Cropped around one cell. Bone marrow aspirate smear. 40× oil immersion: 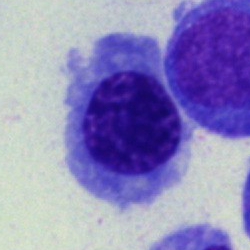

Showing a nucleated red cell.